Bone marrow aspirate smear; image size 250×250; 40× oil immersion
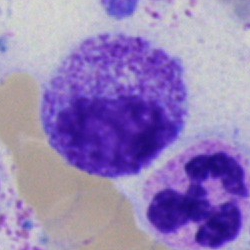 Q: Which cell type is shown here?
A: Myelocyte.